Bone marrow aspirate smear
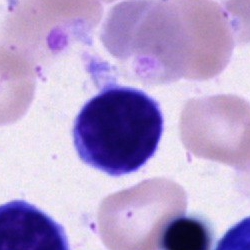Specimen: bone marrow smear.
Morphological class: lymphocyte.